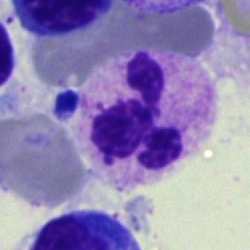
Cell type — neutrophil (segmented).